MGG-stained. Bone marrow aspirate smear.
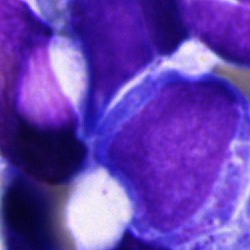The classification is blast.